Cell of interest centered in the field · bone marrow aspirate smear:
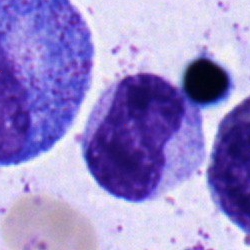

The cell type is metamyelocyte.